Cropped around one cell; bone marrow smear.
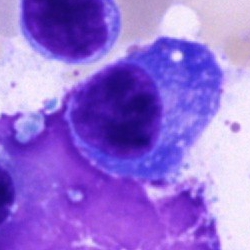
{"cell_type": "plasma cell"}